Bone marrow aspirate smear · image size 250×250 — 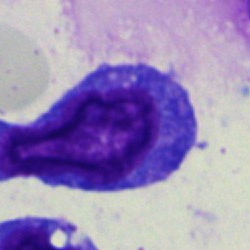 Morphology — plasmacyte.